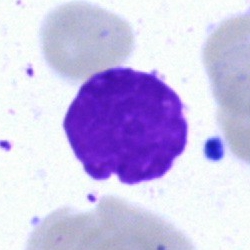

Cell — artifact.